Bone marrow smear — 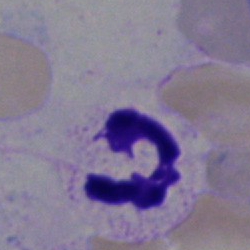 Cell — polymorphonuclear neutrophil.